Bone marrow smear — 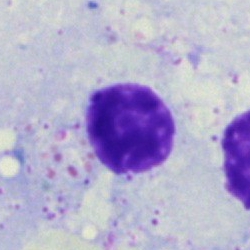
Q: What is shown here?
A: It is an artefact.